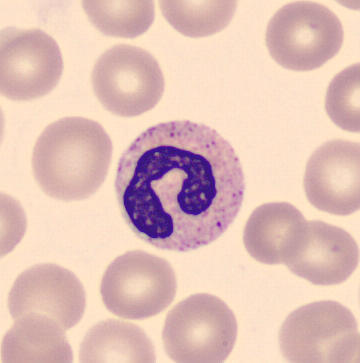 Q: What is this?
A: This is a band neutrophil.